Bone marrow aspirate smear · May-Grünwald-Giemsa stain — 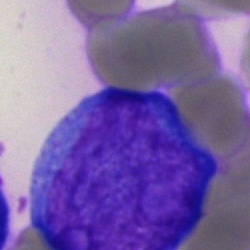
Q: What is the morphological classification of this cell?
A: This is a blast cell.